Field centered on one cell; 250×250; bone marrow smear: 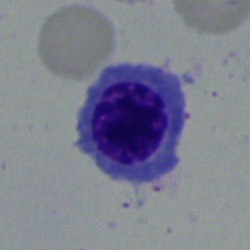 This is a nucleated red cell.